Bone marrow smear
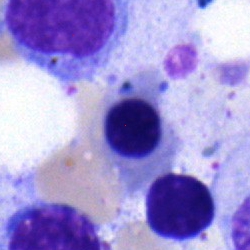{"cell_type": "normoblast", "lineage": "erythroid"}